Bone marrow aspirate smear. May-Grünwald-Giemsa/Pappenheim stain:
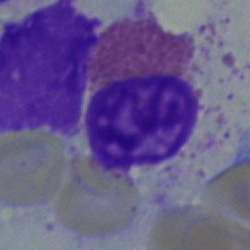

Impression — eosinophil.